Cell of interest centered in the field · bone marrow aspirate smear
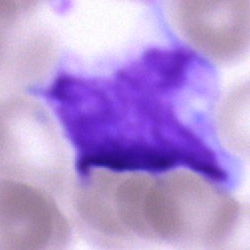

Morphology consistent with an unidentifiable cell.